Peripheral blood smear — 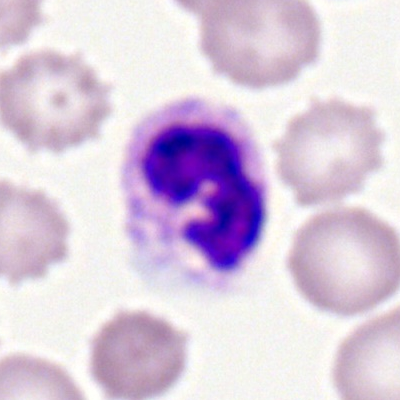 Q: What is the morphological classification of this cell?
A: This is a neutrophil (segmented).